Bone marrow aspirate smear: 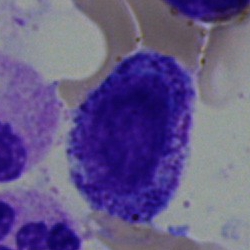 The morphological class is myelocyte.